Bone marrow smear.
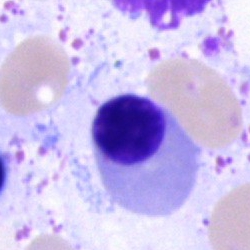

Impression → erythroblast.